Bone marrow aspirate smear; field centered on one cell:
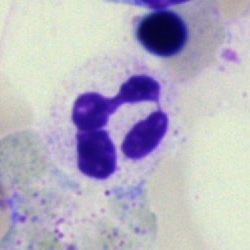The cell shown is a polymorphonuclear neutrophil.